Brightfield, 40× oil-immersion objective. Pappenheim-stained. Bone marrow smear: 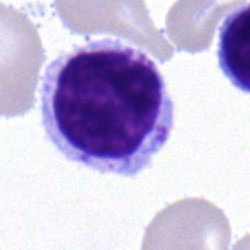 Morphological class — lymphocyte.